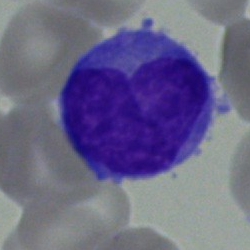
Q: What is shown here?
A: Monocyte.